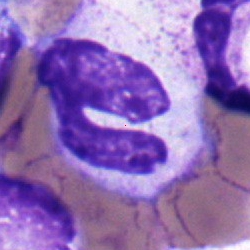Bone marrow aspirate smear, cell at the center — stab cell.